Bone marrow smear. 250 by 250 pixels: 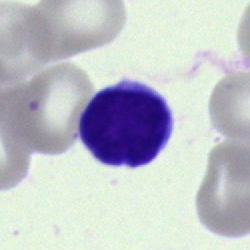
Q: Which cell type is shown here?
A: A lymphocyte.